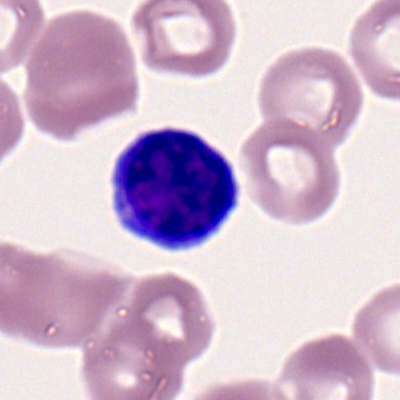
Cell type — typical lymphocyte.